Bone marrow aspirate smear: 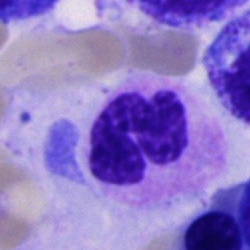 Neutrophil (segmented).